Bone marrow smear. Cropped around one cell
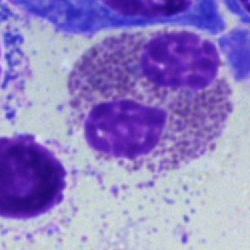

Specimen: bone marrow aspirate smear.
Cell type: eosinophil.
Lineage: myeloid.